250×250 px; bone marrow aspirate smear; brightfield microscopy, 40× oil immersion — 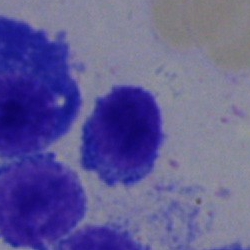

Cell type = lymphocyte.